Peripheral blood smear: 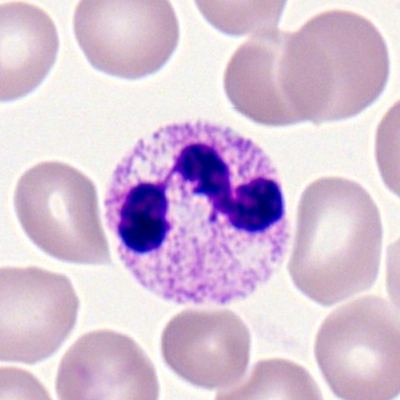
Cell at the center identified as a neutrophil (segmented).